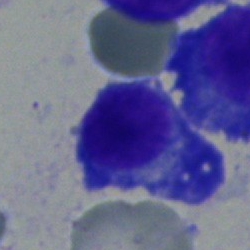

The classification is plasma cell.